Bone marrow aspirate smear — 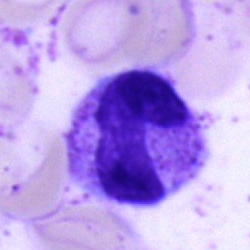
{"cell_type": "band-form neutrophil", "lineage": "myeloid"}